Bone marrow aspirate smear
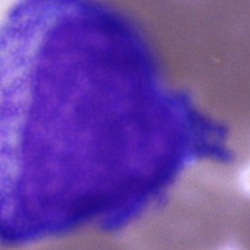{"cell_type": "promyelocyte"}